Bone marrow smear; brightfield, 40× oil-immersion objective — 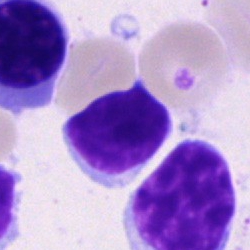Showing a lymphocyte.